Bone marrow smear: 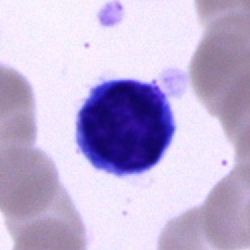

A lymphocyte.